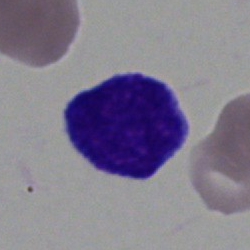Classification — blast.